Bone marrow aspirate smear:
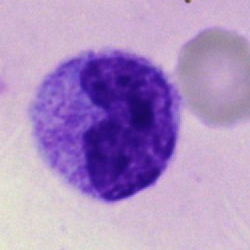
Cell at the center identified as a metamyelocyte.